Brightfield, 40× oil-immersion objective; bone marrow smear; cropped around one cell:
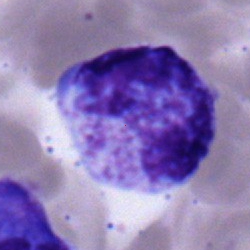 The cell shown is a myelocyte.